Bone marrow aspirate smear · 250 by 250 pixels · field centered on one cell
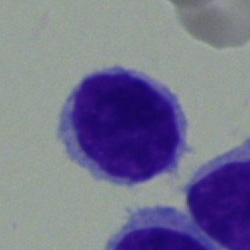 This is a lymphocyte.